Bone marrow smear:
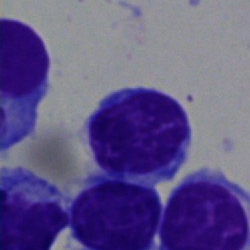Q: What cell is this?
A: A lymphocyte.